Bone marrow smear
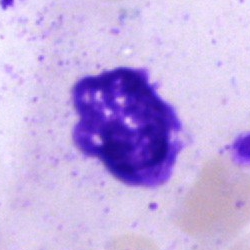
Showing an artefact.